Bone marrow aspirate smear · 250 by 250 pixels — 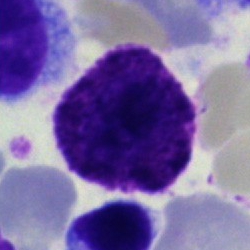 This is an artefact.